Bone marrow smear; image size 250×250; May-Grünwald-Giemsa/Pappenheim stain: 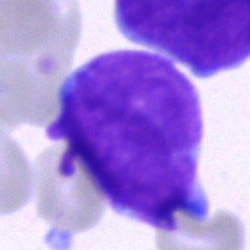 Q: Identify the cell.
A: Blast.